Peripheral blood film.
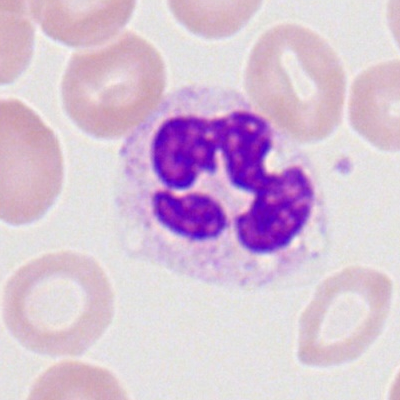The classification is polymorphonuclear neutrophil.